May-Grünwald-Giemsa/Pappenheim stain; bone marrow aspirate smear
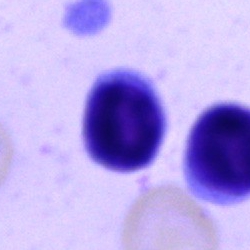
Classification: lymphocyte.